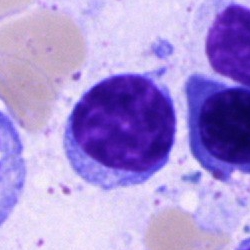

This is a lymphocyte.